Bone marrow aspirate smear:
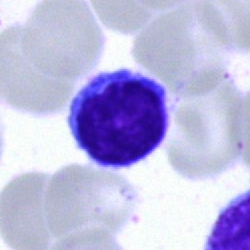

Showing a lymphocyte.